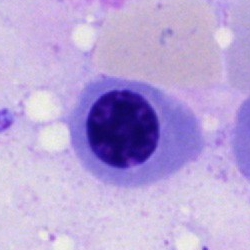
This is an erythroblast.